Bone marrow aspirate smear; MGG-stained:
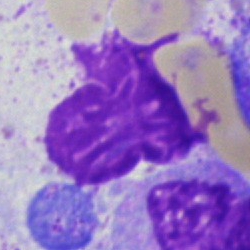 Morphological class — artifact.